MGG-stained · bone marrow smear.
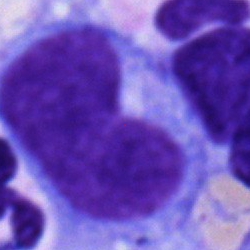 Cell type — monocyte.